Bone marrow smear:
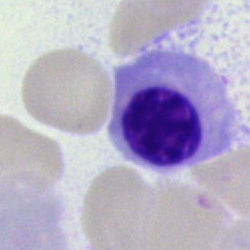
This is a normoblast.